Bone marrow smear — 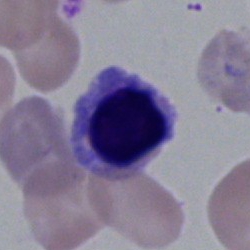The cell shown is a normoblast.